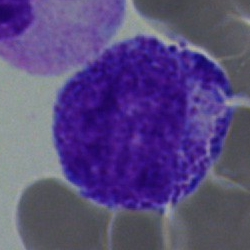{"cell_type": "myelocyte"}